Bone marrow smear
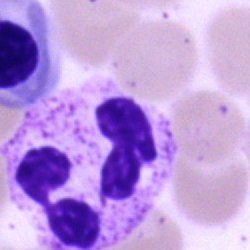 Morphology consistent with a neutrophil (segmented).